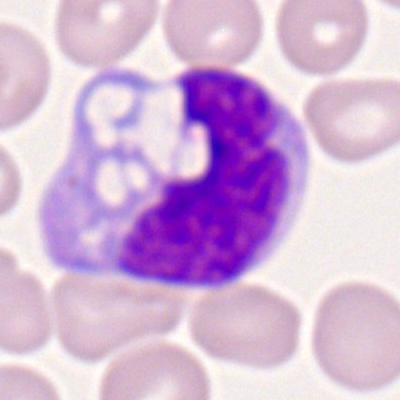 Impression → monocyte.